40× oil immersion · bone marrow smear.
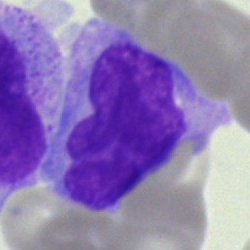
Cell — monocyte.